Bone marrow smear:
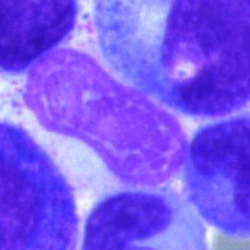 Classification = artefact.